250×250 px · bone marrow aspirate smear — 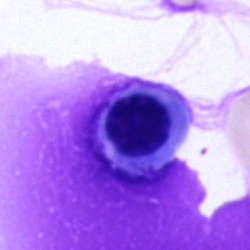
Impression — nucleated red cell.